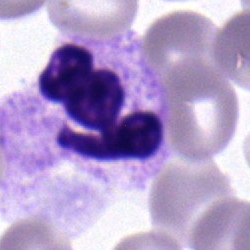 Single-cell crop from a bone marrow smear: segmented neutrophil.